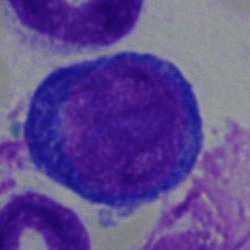 Q: Which cell type is shown here?
A: This is an erythroblast.